Bone marrow aspirate smear:
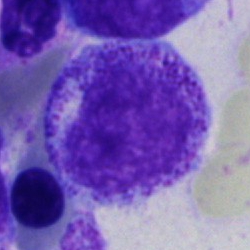
Cell at the center identified as a progranulocyte.